Bone marrow smear
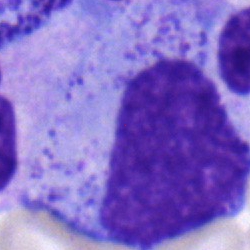
Specimen: bone marrow aspirate smear.
Cell type: progranulocyte.